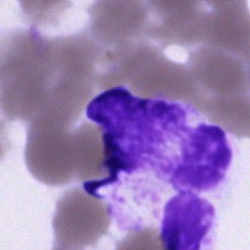

The cell type is artefact.